Bone marrow smear · cropped around one cell · Pappenheim-stained.
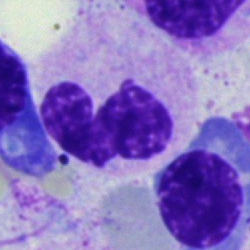 Morphology → polymorphonuclear neutrophil.